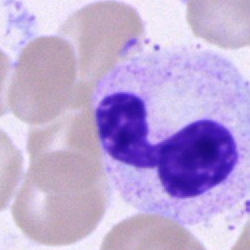Cell type — segmented neutrophil.